40× oil immersion; bone marrow aspirate smear — 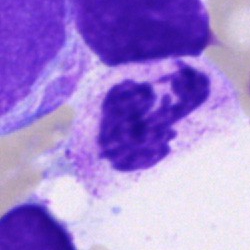
Cell type = neutrophil (segmented).